Bone marrow aspirate smear — 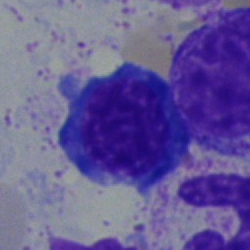Impression — normoblast.